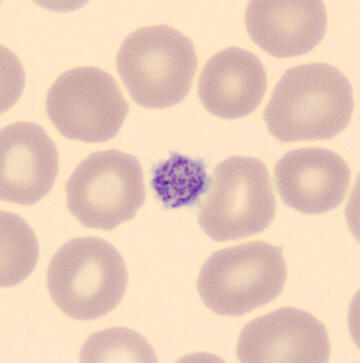

Image: Peripheral blood smear; 360×363. A platelet.